Bone marrow smear.
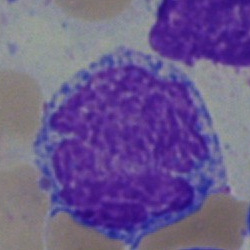

This is a blast.